Bone marrow smear — 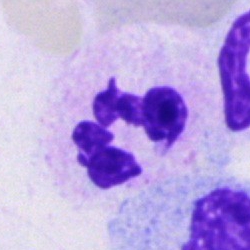

Morphological class — segmented neutrophil.